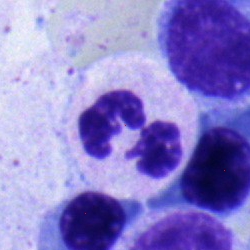Cell at the center identified as a segmented neutrophil.